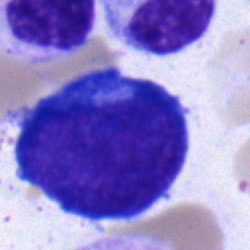 Morphology → proerythroblast.